Single-cell crop; bone marrow smear: 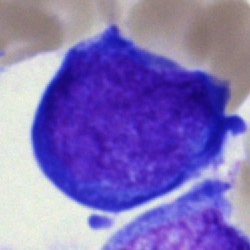

The cell shown is a blast.